Bone marrow aspirate smear:
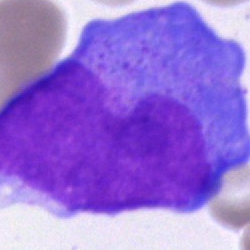
Cell at the center identified as a blast.